Peripheral blood smear; cropped around one cell; Romanowsky-stained:
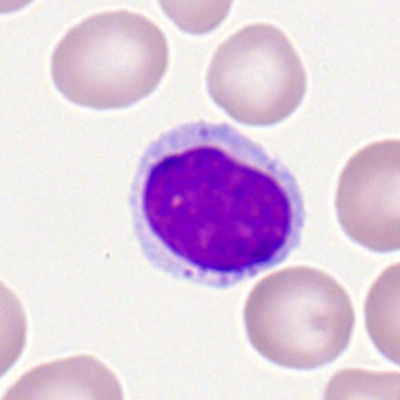A typical lymphocyte.